Bone marrow smear · 250×250 px
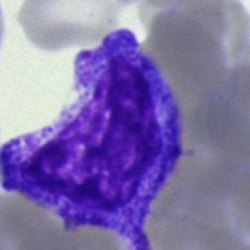 Impression → promyelocyte.